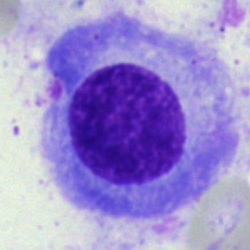Cell at the center identified as a plasmacyte.